Bone marrow aspirate smear.
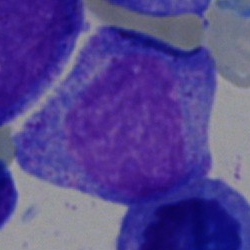Morphology — blast cell.